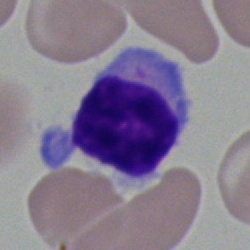

Cell at the center identified as a lymphocyte.